Bone marrow smear — 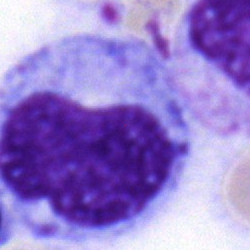The cell is myelocyte.